Brightfield, 100× oil-immersion objective · peripheral blood film
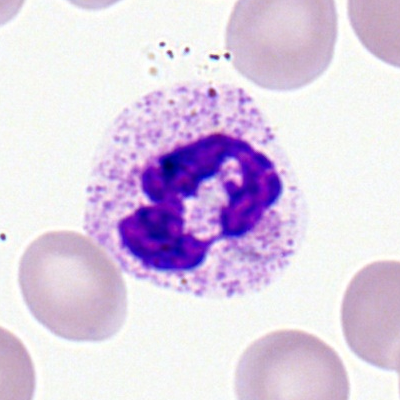

The morphological class is segmented neutrophil.